Peripheral blood smear — 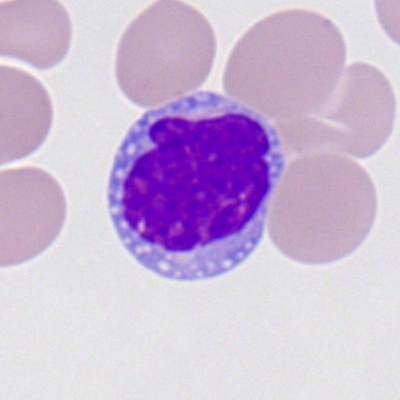Morphological class = monocyte.